Single-cell crop · bone marrow aspirate smear · 40× objective, oil immersion: 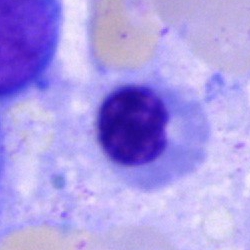Morphology consistent with a nucleated red blood cell.